Bone marrow aspirate smear
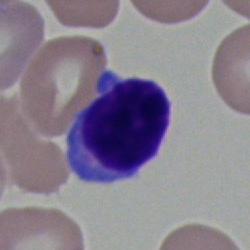
Q: What is the morphological classification of this cell?
A: This is a lymphocyte.